Bone marrow smear:
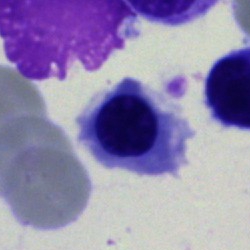This is a normoblast.